Peripheral blood smear · image size 400×400
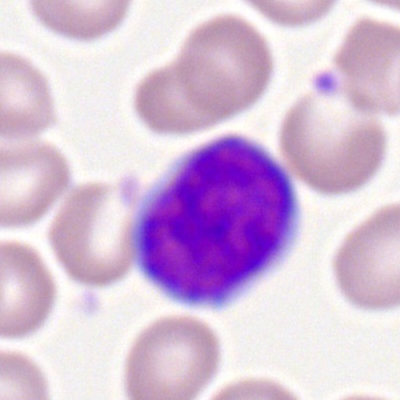A typical lymphocyte.